40× oil immersion. Bone marrow aspirate smear
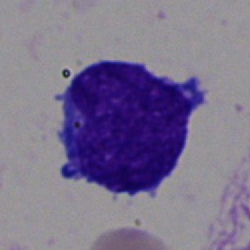 Specimen: bone marrow aspirate smear.
Morphological class: blast.